Bone marrow aspirate smear; image size 250×250.
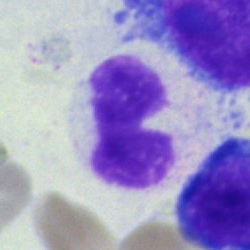Specimen: bone marrow smear.
Cell type: segmented neutrophil.
Lineage: myeloid.